Bone marrow smear · Pappenheim-stained — 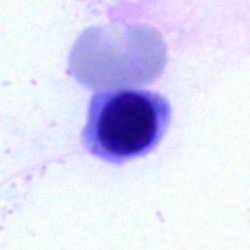
A normoblast.